Bone marrow smear — 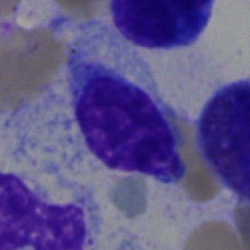Cell at the center identified as a lymphocyte.